Field centered on one cell. MGG-stained. Bone marrow smear:
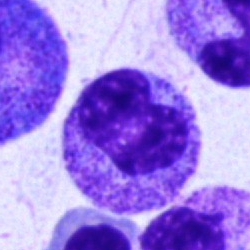 Q: What type of cell is this?
A: This is a metamyelocyte.